Bone marrow smear. 40× oil immersion — 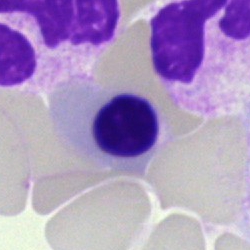 Impression → nucleated red cell.